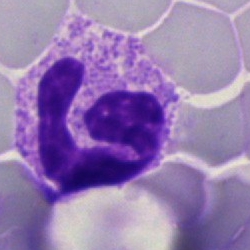

Specimen: bone marrow aspirate smear.
Classification: neutrophil (segmented).